MGG-stained. 250 by 250 pixels. Bone marrow aspirate smear — 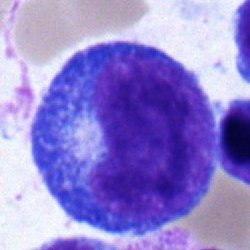 Morphological class = pronormoblast.